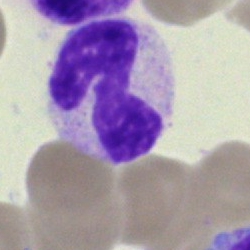

Classification = segmented neutrophil.